Peripheral blood smear · Romanowsky-type stain
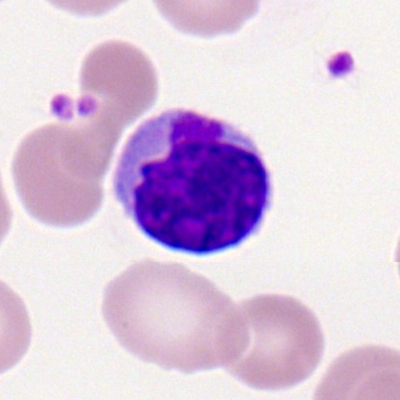 The cell shown is a typical lymphocyte.